Peripheral blood film:
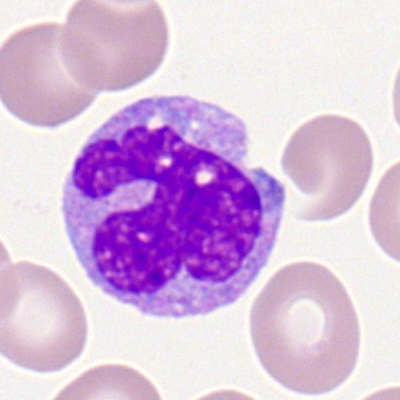

Q: What is shown here?
A: Monocyte.